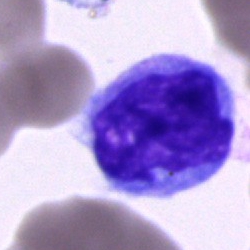
Specimen: bone marrow smear.
Cell: monocyte.
Lineage: myeloid.